Image size 250×250. Bone marrow smear.
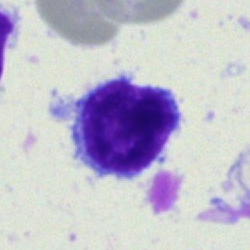 Q: What is shown here?
A: This is a lymphocyte.